Brightfield, 40× oil-immersion objective; bone marrow aspirate smear; Pappenheim-stained:
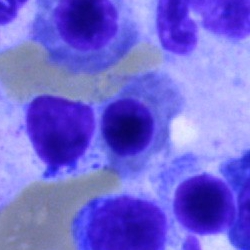
Showing a normoblast.